Bone marrow aspirate smear:
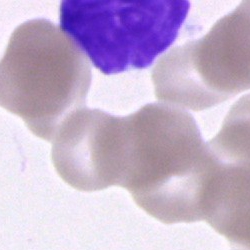The morphological class is unidentifiable cell.